Bone marrow aspirate smear: 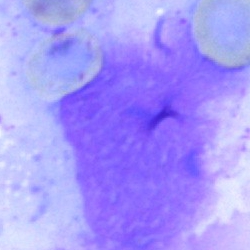
An artefact.